Brightfield, 40× oil-immersion objective; bone marrow smear
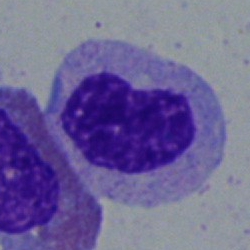The cell shown is a band neutrophil.